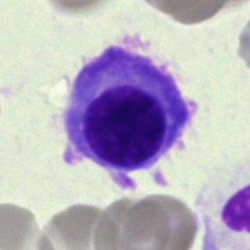

{"cell_type": "plasma cell", "lineage": "lymphoid"}